Bone marrow aspirate smear:
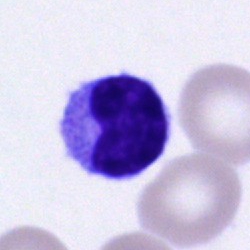 Cell — lymphocyte.